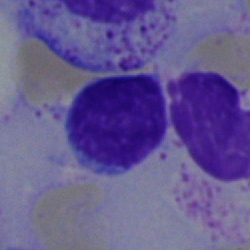

Bone marrow aspirate smear, cell at the center — lymphocyte.